Bone marrow smear — 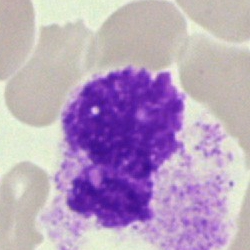
Cell at the center identified as an artifact.